Bone marrow smear. Brightfield microscopy, 40× oil immersion.
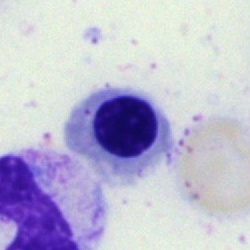
Cell type = normoblast.